250×250 px · bone marrow smear:
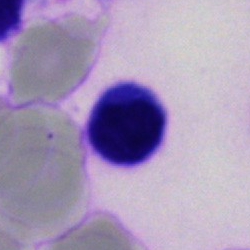

Lymphocyte.